Bone marrow aspirate smear. Brightfield, 40× oil-immersion objective: 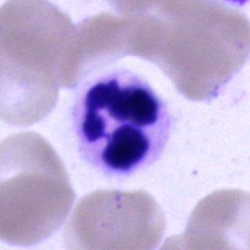

Q: Identify the cell.
A: It is a polymorphonuclear neutrophil.